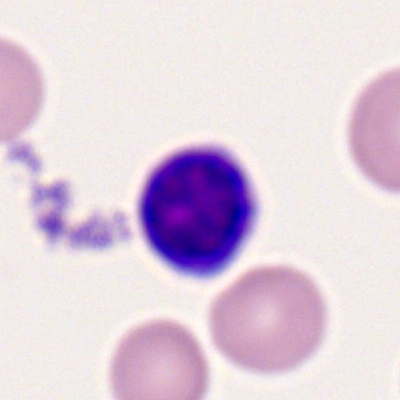

Cell — lymphocyte.